250×250; bone marrow smear — 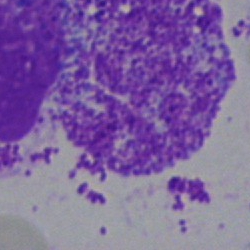 Specimen: bone marrow aspirate smear.
Classification: artifact.